Bone marrow smear — 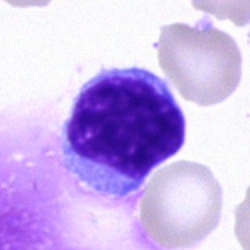The cell shown is a lymphocyte.